Bone marrow smear. Cell of interest centered in the field: 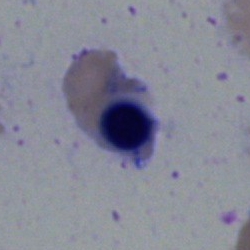 Showing a nucleated red cell.